Pappenheim-stained. Bone marrow aspirate smear. 40× objective, oil immersion:
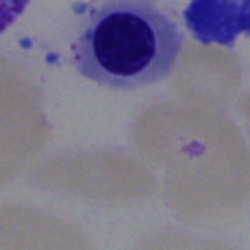
Cell type: erythroblast.